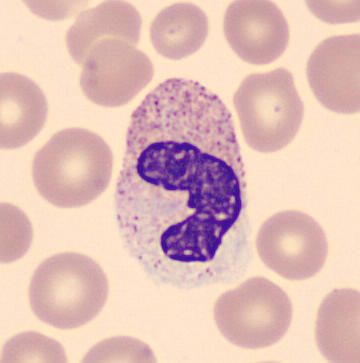Acquisition: May Grünwald-Giemsa stain. Peripheral blood film. Morphology → stab cell.